Bone marrow aspirate smear. Brightfield microscopy, 40× oil immersion. 250×250 px — 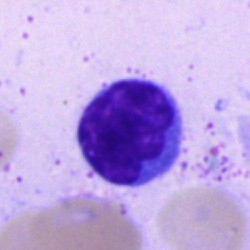 Cell at the center identified as a lymphocyte.